Bone marrow aspirate smear.
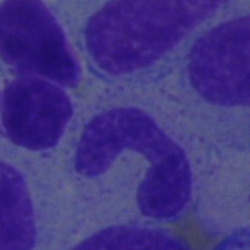Morphological class = band-form neutrophil.